Bone marrow aspirate smear — 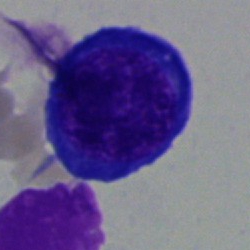 A nucleated red blood cell.